Bone marrow aspirate smear · cropped around one cell:
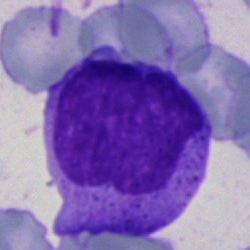

Classification = monocyte.